Bone marrow aspirate smear: 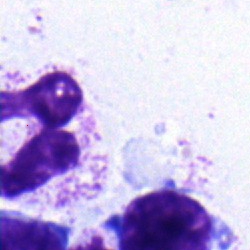 Specimen: bone marrow smear.
Classification: segmented neutrophil.